Bone marrow aspirate smear:
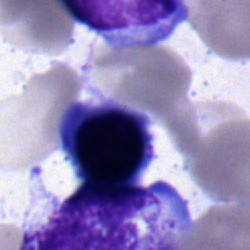
Morphological class = nucleated red blood cell.